MGG-stained · 250×250 px · bone marrow aspirate smear
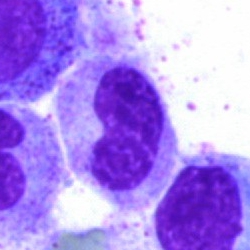
Classification: band neutrophil.